Bone marrow smear:
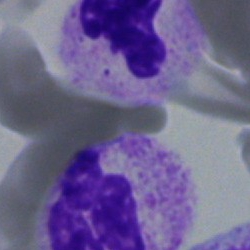A neutrophil (segmented).